Bone marrow smear:
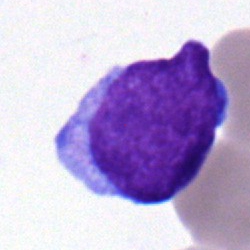
Impression — blast.